Bone marrow aspirate smear.
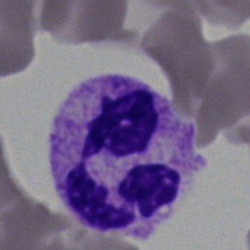

Q: Which cell type is shown here?
A: This is a neutrophil (segmented).